Bone marrow aspirate smear — 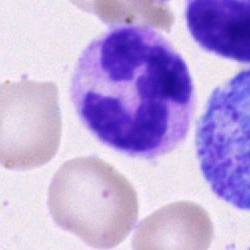Cell — polymorphonuclear neutrophil.